Field centered on one cell · 250×250 px · bone marrow aspirate smear: 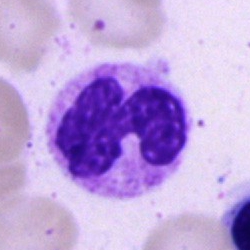
Polymorphonuclear neutrophil.